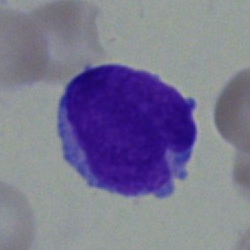Blast cell.